Brightfield, 40× oil-immersion objective; bone marrow smear:
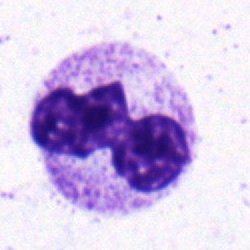

Classification: neutrophil (segmented).